Bone marrow smear
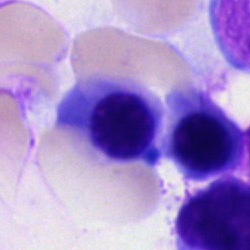Morphological class — nucleated red cell.